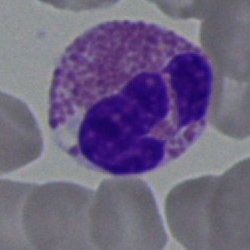 Specimen: bone marrow aspirate smear.
Classification: eosinophil.
Lineage: myeloid.